Bone marrow aspirate smear
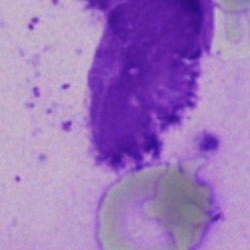Artifact.